Brightfield microscopy, 40× oil immersion; bone marrow smear: 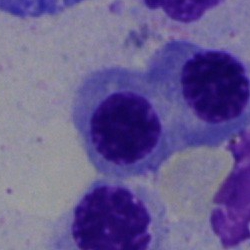 This is a nucleated red cell.